MGG-stained · brightfield, 40× oil-immersion objective · bone marrow aspirate smear:
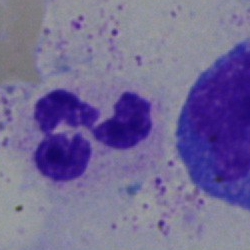

{"cell_type": "neutrophil (segmented)"}